250 by 250 pixels · bone marrow aspirate smear
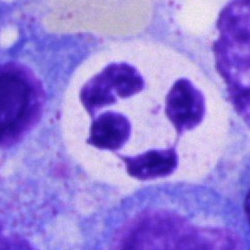The classification is polymorphonuclear neutrophil.